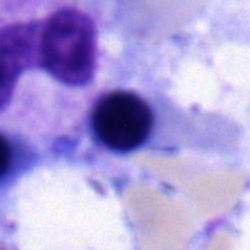

Q: Identify the cell.
A: It is a nucleated red cell.